Bone marrow smear · 40× objective, oil immersion — 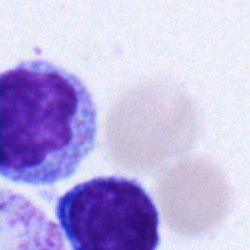

{"cell_type": "lymphocyte", "lineage": "lymphoid"}